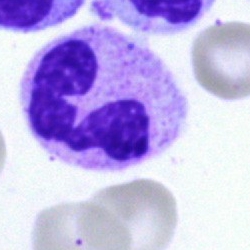 The cell shown is a neutrophil (segmented).